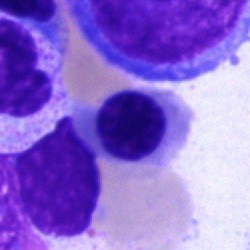 Erythroblast.